Bone marrow aspirate smear. Brightfield microscopy, 40× oil immersion — 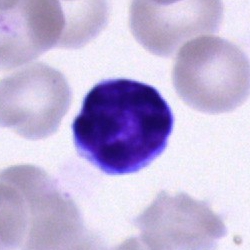
Showing a lymphocyte.